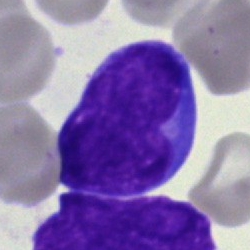{"cell_type": "blast"}